Bone marrow aspirate smear:
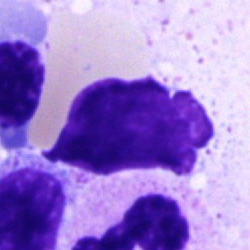

Morphological class = artifact.